Bone marrow smear — 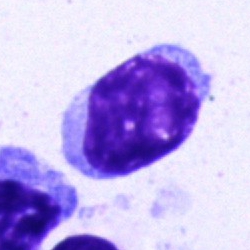

This is a lymphocyte.